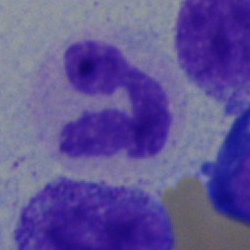

Impression → neutrophil (segmented).